Bone marrow smear — 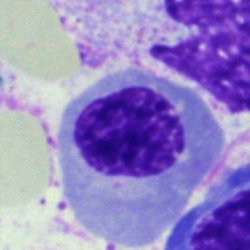Q: What is shown here?
A: This is a normoblast.